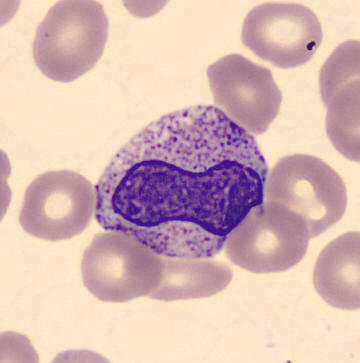Q: What is the morphological classification of this cell?
A: A metamyelocyte.